Bone marrow smear. May-Grünwald-Giemsa stain
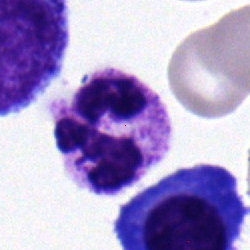
Q: Identify the cell.
A: A segmented neutrophil.